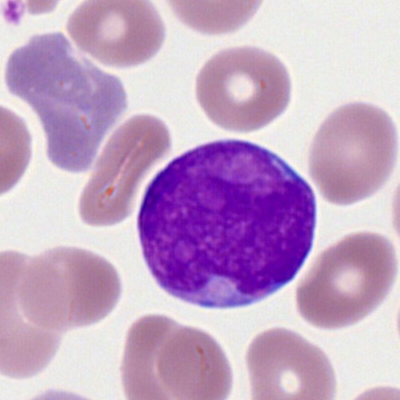Q: Which cell type is shown here?
A: It is a myeloid blast.